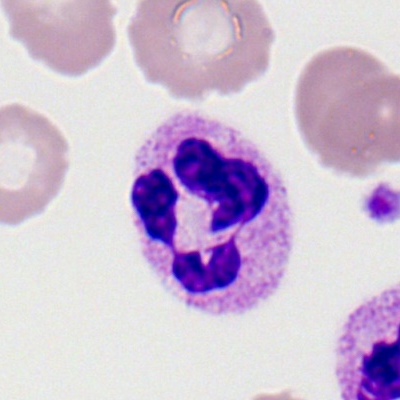

A polymorphonuclear neutrophil on a peripheral blood smear.